250 by 250 pixels; bone marrow aspirate smear.
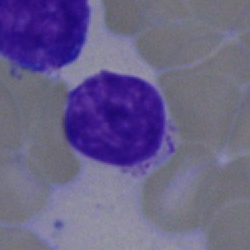 Q: Identify the cell.
A: It is a blast cell.